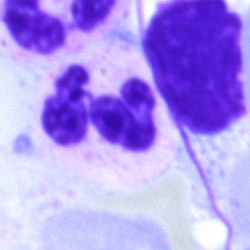

Cell type — neutrophil (segmented).